Bone marrow smear; brightfield, 40× oil-immersion objective: 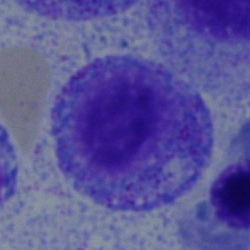
Cell: myelocyte.